Bone marrow smear. MGG-stained.
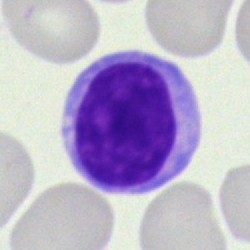
Specimen: bone marrow smear.
Cell type: lymphocyte.
Lineage: lymphoid.